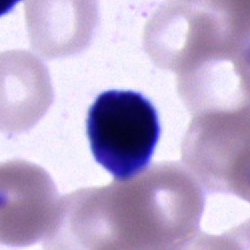Unidentifiable cell.